Bone marrow aspirate smear · MGG-stained
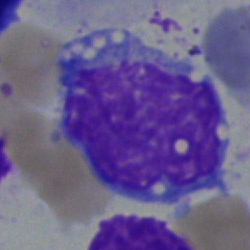 A blast.